Bone marrow aspirate smear. Field centered on one cell
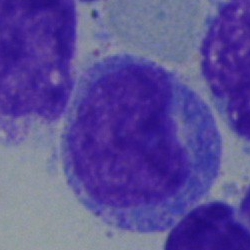

Morphology — blast.